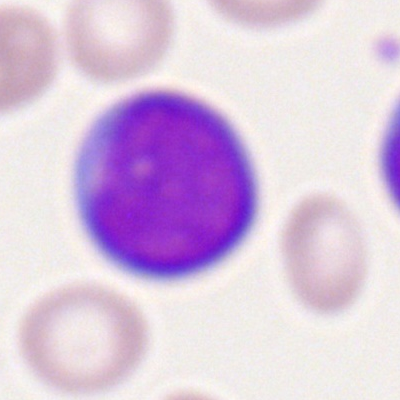Q: Which cell type is shown here?
A: This is a myeloid blast.